40× objective, oil immersion; bone marrow smear
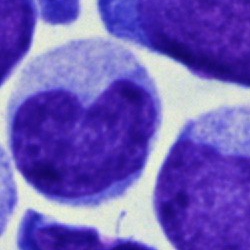
Q: What is the morphological classification of this cell?
A: A monocyte.